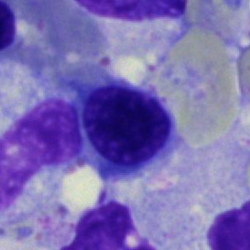
Q: What type of cell is this?
A: A nucleated red blood cell.